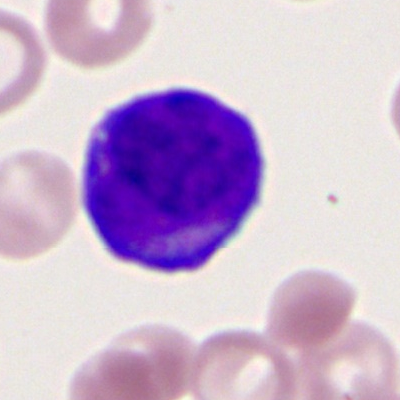
Q: What is the morphological classification of this cell?
A: This is a myeloblast.